Peripheral blood smear
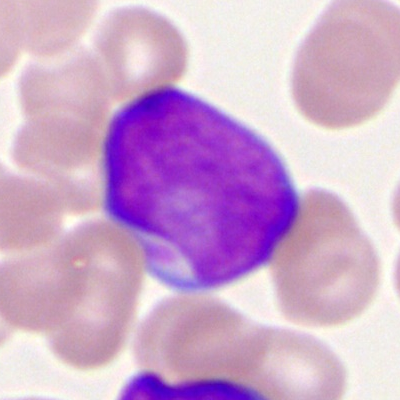
Morphology consistent with a myeloid blast.